Peripheral blood smear — 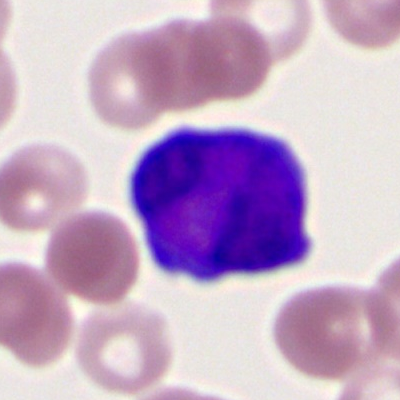Q: Identify the cell.
A: It is a myeloblast.